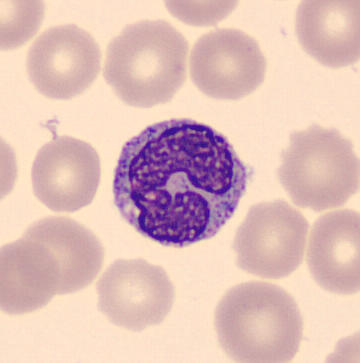The cell shown is a monocyte.